Peripheral blood film. Romanowsky stain. Image size 400×400.
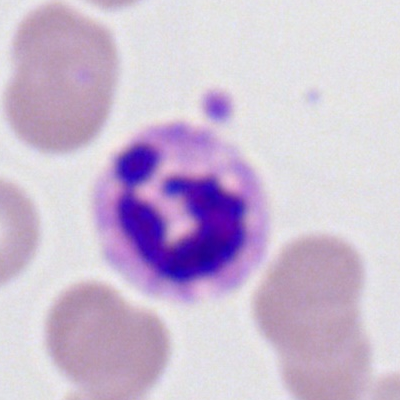
Specimen: peripheral blood film.
Classification: segmented neutrophil.
Lineage: myeloid.